Bone marrow smear · cropped around one cell · 40× objective, oil immersion
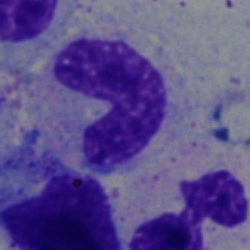This is a stab cell.